Pappenheim-stained · bone marrow smear:
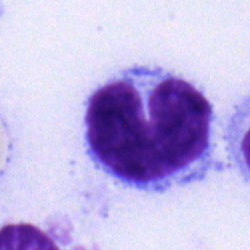 The cell shown is a lymphocyte.